Bone marrow aspirate smear.
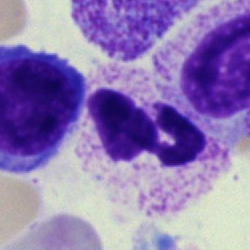 This is a neutrophil (segmented).